Cropped around one cell; peripheral blood film: 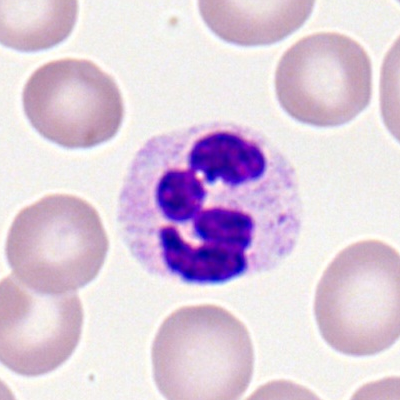 Specimen: peripheral blood film.
Morphological class: segmented neutrophil.
Lineage: myeloid.